Bone marrow aspirate smear.
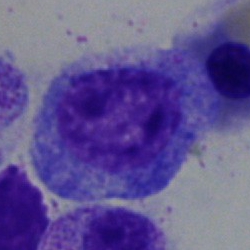 Morphology consistent with a progranulocyte.